Peripheral blood smear — 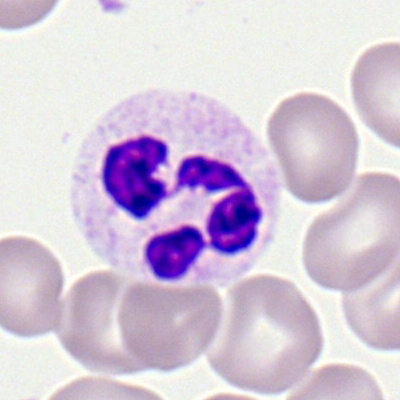

Impression → polymorphonuclear neutrophil.